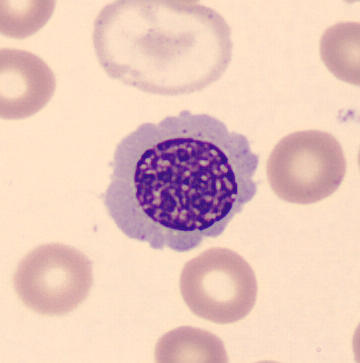

Cell at the center identified as an erythroblast.

Preparation: Peripheral blood smear · image size 360×363.